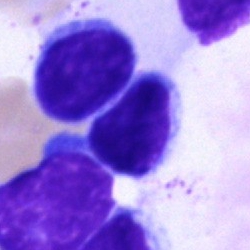
Showing a lymphocyte.